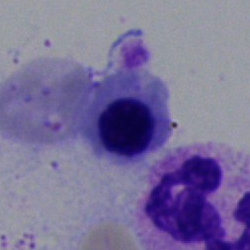
The cell shown is an erythroblast.